Bone marrow smear; 250 by 250 pixels; May-Grünwald-Giemsa/Pappenheim stain.
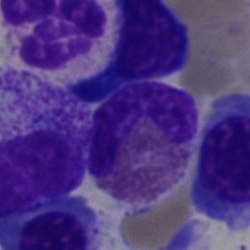
{"cell_type": "eosinophilic granulocyte", "lineage": "myeloid"}